Cell of interest centered in the field; bone marrow aspirate smear: 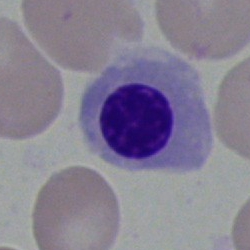
This is an erythroblast.